Bone marrow aspirate smear — 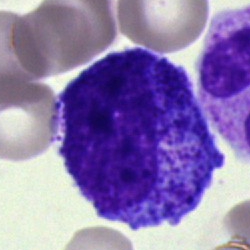 Cell = promyelocyte.